Bone marrow aspirate smear:
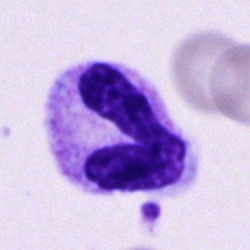

The morphological class is band neutrophil.